Bone marrow smear. Cropped around one cell — 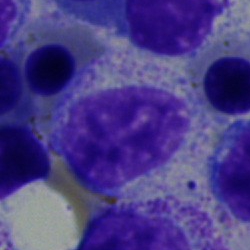Cell = myelocyte.